Bone marrow aspirate smear — 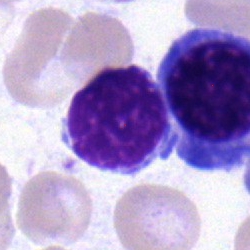Q: What cell is this?
A: Lymphocyte.